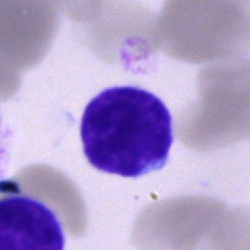 Q: Identify the cell.
A: Lymphocyte.